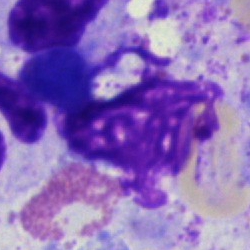 This is an artefact.